250 by 250 pixels; bone marrow aspirate smear:
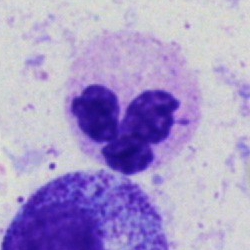 {"cell_type": "segmented neutrophil", "lineage": "myeloid"}